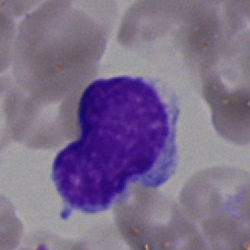 Morphological class — lymphocyte.